Bone marrow smear.
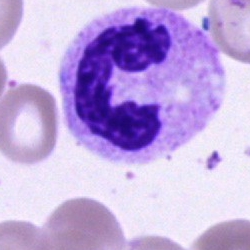
Q: What is shown here?
A: This is a stab cell.